250×250. Pappenheim-stained. Bone marrow aspirate smear
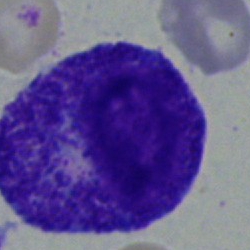

{"cell_type": "promyelocyte"}